Peripheral blood film
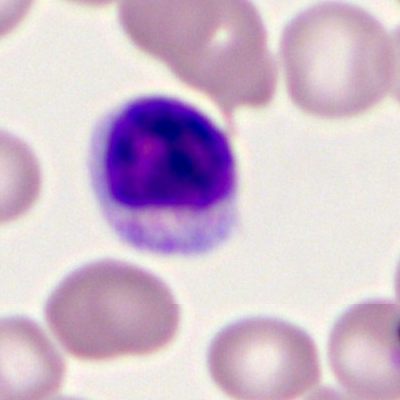
This is a lymphocyte.